Bone marrow smear:
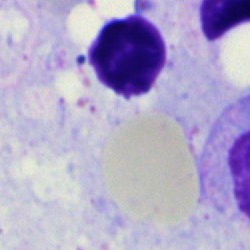Impression → artefact.